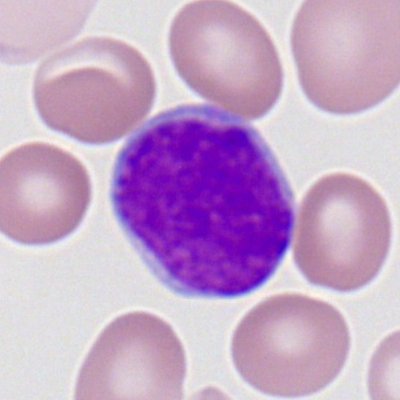 Morphology consistent with a myeloid blast.